Cropped around one cell. Bone marrow aspirate smear
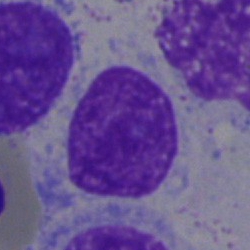

Cell type: artefact.